Bone marrow aspirate smear
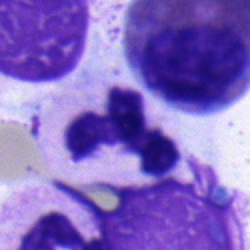 Showing a neutrophil (segmented).